Bone marrow aspirate smear:
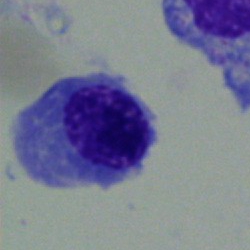Classification = nucleated red cell.